Bone marrow smear: 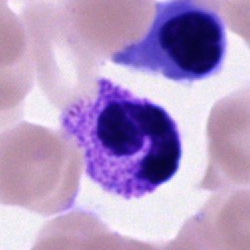
The cell shown is a segmented neutrophil.